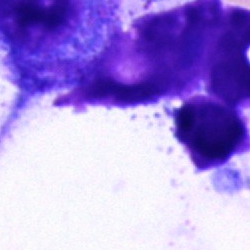 Cell type — artifact.